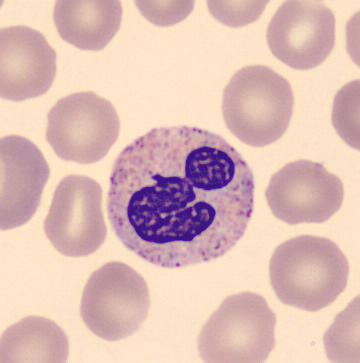
Peripheral blood smear. Cell type — neutrophil (segmented).